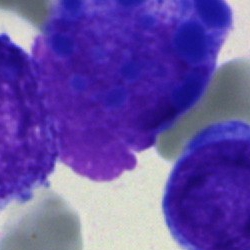

An artefact.